Bone marrow aspirate smear.
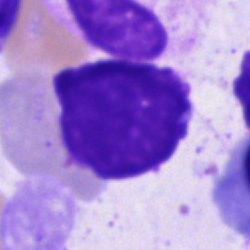

Showing an artefact.